Bone marrow aspirate smear.
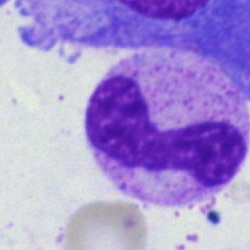
This is a neutrophil (segmented).